Bone marrow smear: 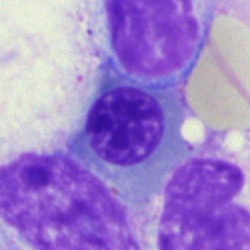Morphological class = erythroblast.